40× oil immersion. Bone marrow aspirate smear
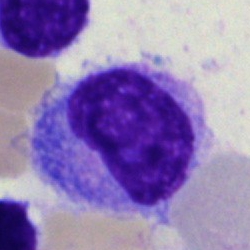

Classification — monocyte.